Bone marrow smear
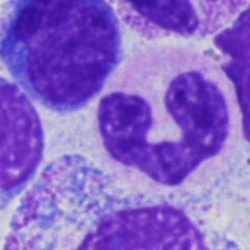
Morphology consistent with a neutrophil (segmented).